Peripheral blood film: 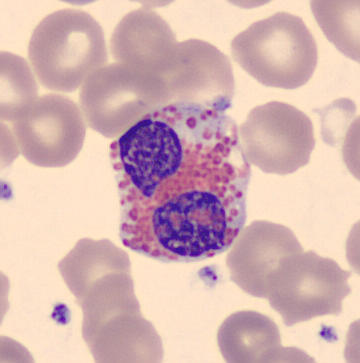Classification = eosinophilic granulocyte.